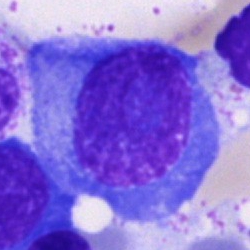 Cell: plasma cell.